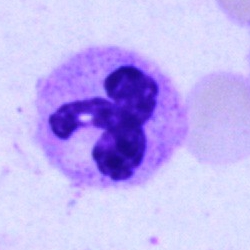The cell shown is a neutrophil (segmented).